Bone marrow aspirate smear — 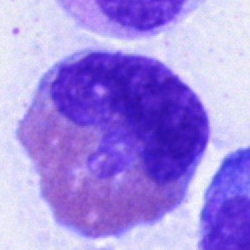

Cell — eosinophilic granulocyte.